Bone marrow smear
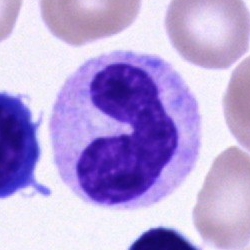
Cell = neutrophil (band).